Bone marrow aspirate smear:
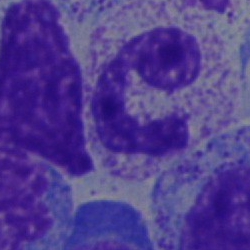 Showing a neutrophil (band).